Cropped around one cell. Peripheral blood film: 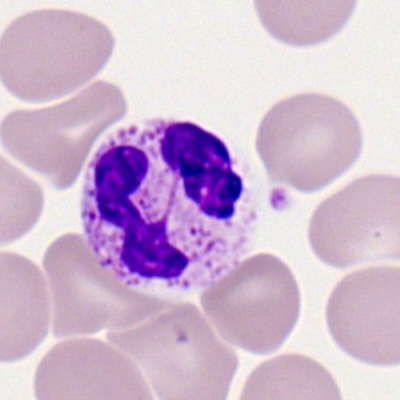
{"cell_type": "neutrophil (segmented)", "lineage": "myeloid"}